Bone marrow aspirate smear:
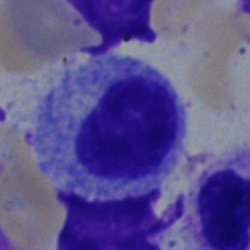 Specimen: bone marrow smear.
Morphological class: myelocyte.
Lineage: myeloid.